40× oil immersion. May-Grünwald-Giemsa stain. Bone marrow aspirate smear:
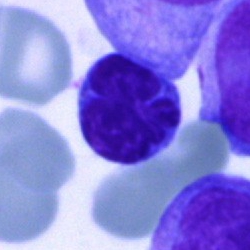
Showing a lymphocyte.